Field centered on one cell; peripheral blood smear
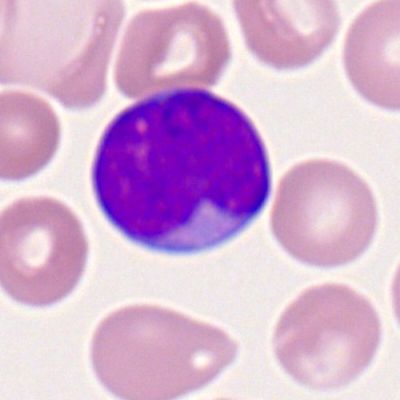 Specimen: peripheral blood smear.
Classification: myeloid blast.
Lineage: myeloid.